Bone marrow aspirate smear: 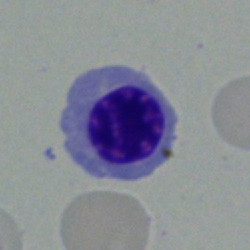 A nucleated red cell.